Bone marrow aspirate smear · brightfield microscopy, 40× oil immersion.
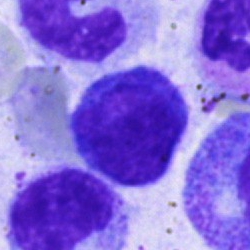
Specimen: bone marrow smear.
Cell: lymphocyte.
Lineage: lymphoid.